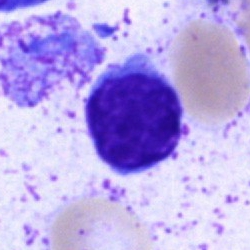 Bone marrow smear showing a lymphocyte.